Bone marrow smear: 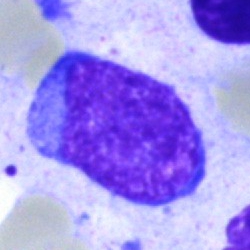Q: What is the morphological classification of this cell?
A: Blast cell.